Bone marrow aspirate smear
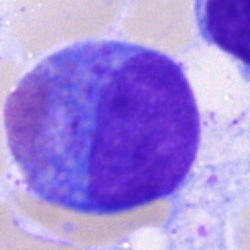 Morphology → eosinophil.